Cropped around one cell. Bone marrow aspirate smear.
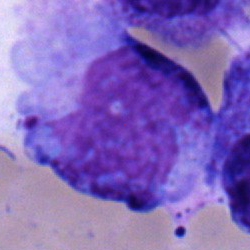Specimen: bone marrow aspirate smear.
Morphological class: blast.